Cell of interest centered in the field. Bone marrow aspirate smear. 40× oil immersion: 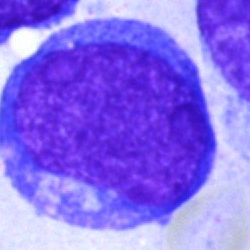 Morphological class = blast.